Bone marrow aspirate smear
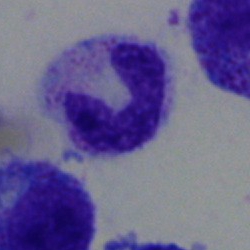

Cell — neutrophil (band).